Bone marrow smear:
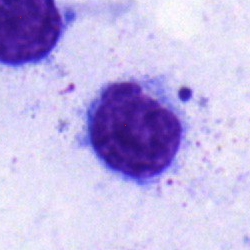Morphology — lymphocyte.